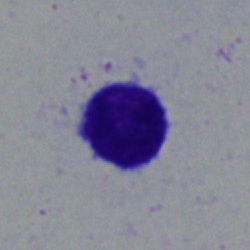The classification is lymphocyte.